Bone marrow aspirate smear — 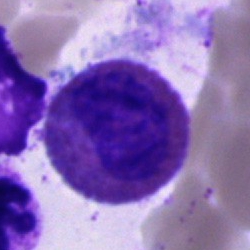 Morphological class — eosinophilic granulocyte.